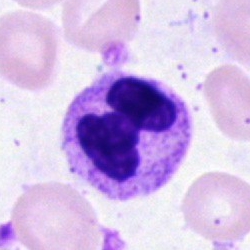 Impression → segmented neutrophil.